Bone marrow smear
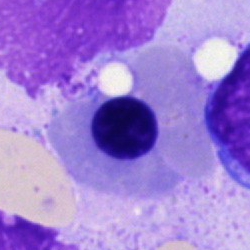
Cell = erythroblast.